Bone marrow aspirate smear:
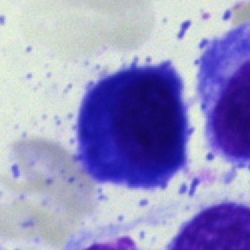

The classification is plasmacyte.